Peripheral blood smear — 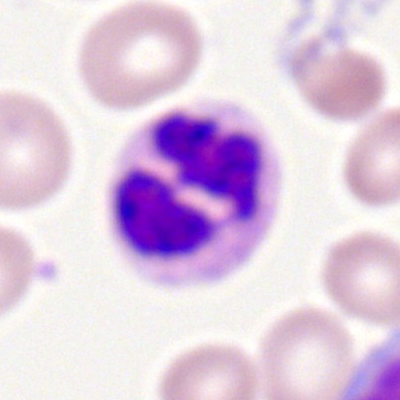 The cell type is neutrophil (segmented).